Bone marrow smear
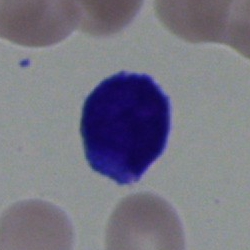 This is a lymphocyte.